Bone marrow aspirate smear: 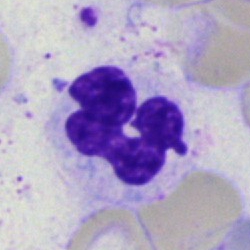 Morphology consistent with a neutrophil (segmented).